Bone marrow smear.
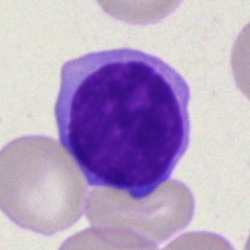
Classification: lymphocyte.